Peripheral blood film
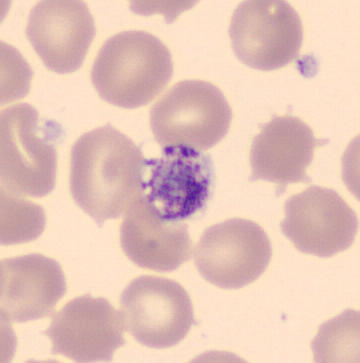
A platelet.